40× oil immersion · bone marrow smear · image size 250×250: 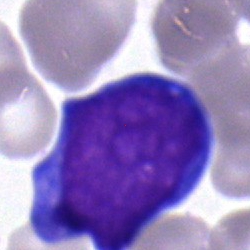
Morphology → lymphocyte.